Peripheral blood smear. 400×400 px
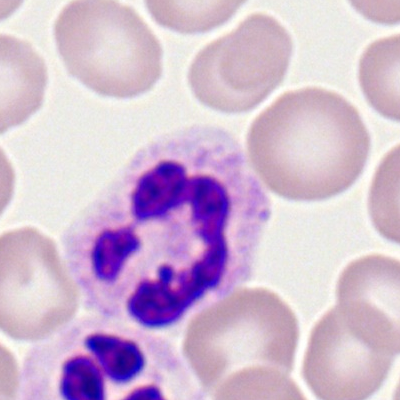

Cell: neutrophil (segmented).